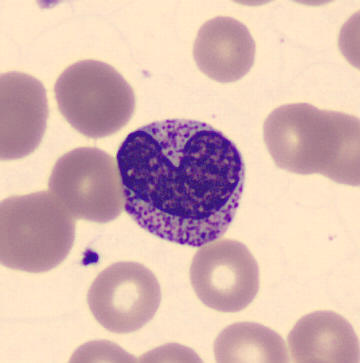Single-cell crop from a peripheral blood smear: metamyelocyte.